Bone marrow smear · 40× objective, oil immersion: 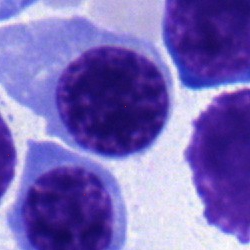 Morphology → normoblast.